100× objective, oil immersion; peripheral blood smear
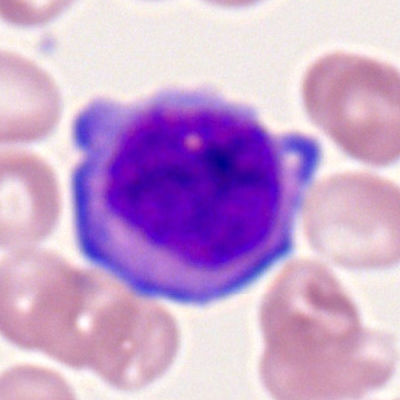
Q: Identify the cell.
A: A myeloblast.